M8 digital microscope (Precipoint), 100× oil immersion; 400×400; peripheral blood smear — 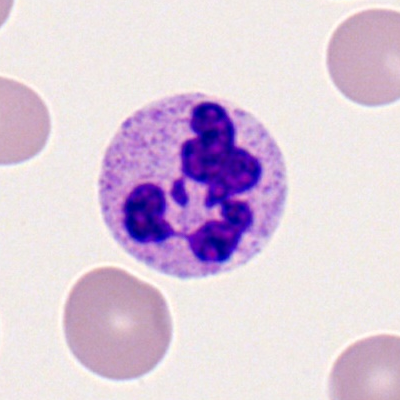 This is a polymorphonuclear neutrophil.